Brightfield microscopy, 40× oil immersion · bone marrow aspirate smear
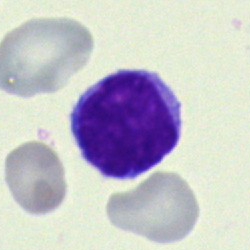

Specimen: bone marrow smear.
Cell: lymphocyte.
Lineage: lymphoid.